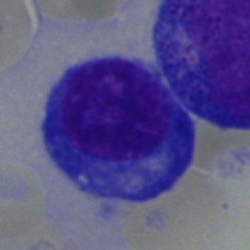
This is a plasma cell.